Bone marrow smear:
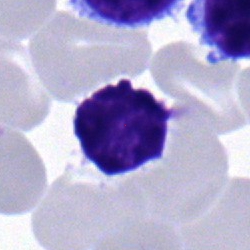 Cell type — lymphocyte.